Bone marrow aspirate smear. Brightfield, 40× oil-immersion objective
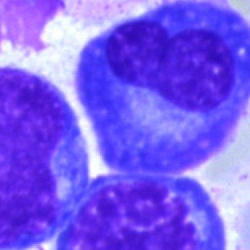

Specimen: bone marrow aspirate smear.
Morphological class: plasmacyte.
Lineage: lymphoid.